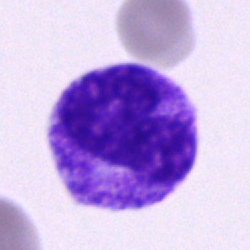

{"cell_type": "stab cell", "lineage": "myeloid"}